Bone marrow smear. Cropped around one cell:
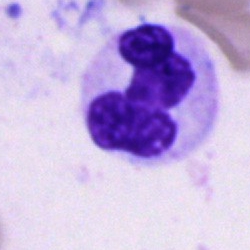 This is a polymorphonuclear neutrophil.